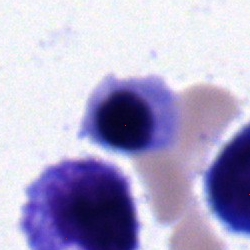 {"cell_type": "normoblast", "lineage": "erythroid"}